Bone marrow smear:
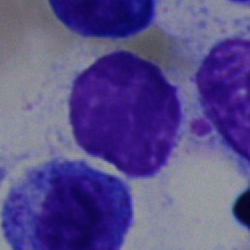

Classification = artefact.